Bone marrow aspirate smear — 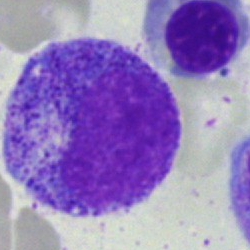 The morphological class is promyelocyte.